Brightfield microscopy, 40× oil immersion. Bone marrow smear
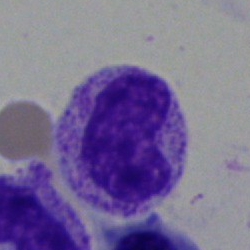 A metamyelocyte.